Bone marrow aspirate smear. Field centered on one cell. 40× oil immersion
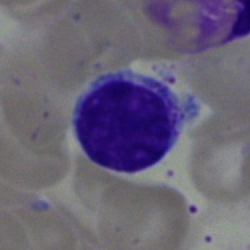

Cell — lymphocyte.